Bone marrow aspirate smear; Pappenheim-stained
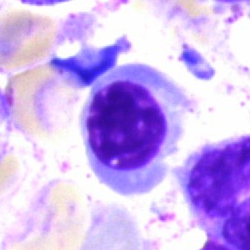 Morphology consistent with a nucleated red blood cell.